Bone marrow smear: 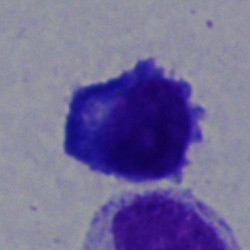
Showing a plasma cell.